Bone marrow smear — 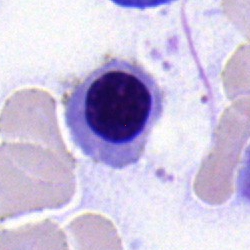
Cell type — nucleated red cell.